Bone marrow aspirate smear:
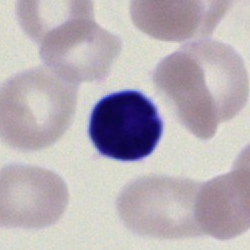

Morphology consistent with a lymphocyte.